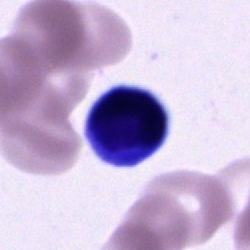Cell = unidentifiable cell.